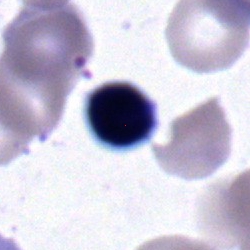{"cell_type": "nucleated red blood cell"}